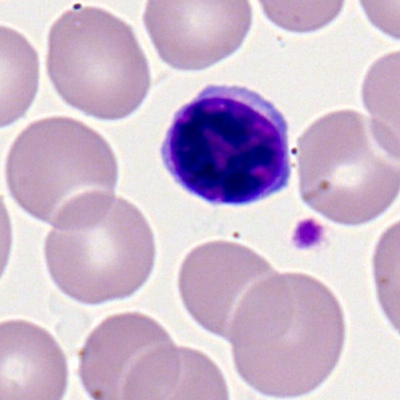

A lymphocyte.